Bone marrow smear — 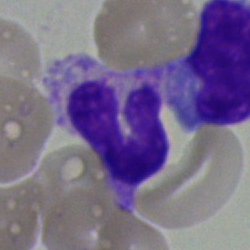

Specimen: bone marrow aspirate smear.
Cell: band neutrophil.